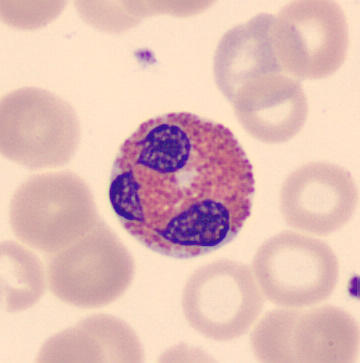 Specimen: peripheral blood smear.
Morphological class: eosinophilic granulocyte.
Lineage: myeloid.